MGG-stained; brightfield, 40× oil-immersion objective; bone marrow smear: 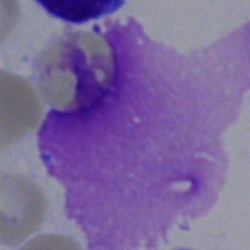Cell — artifact.